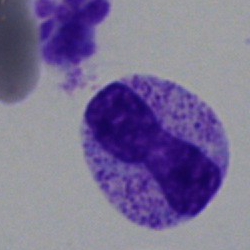Q: Which cell type is shown here?
A: It is a band neutrophil.